Single-cell crop; bone marrow aspirate smear; May-Grünwald-Giemsa/Pappenheim stain.
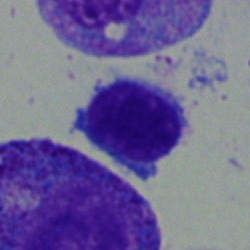
Q: What is shown here?
A: A lymphocyte.